Peripheral blood film. Cell of interest centered in the field:
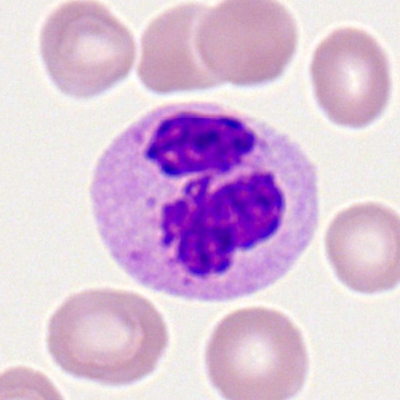 Morphology — polymorphonuclear neutrophil.